Bone marrow smear
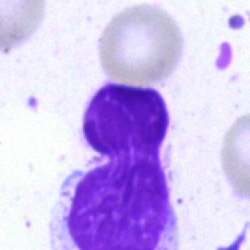 Cell at the center identified as an artifact.